Bone marrow aspirate smear: 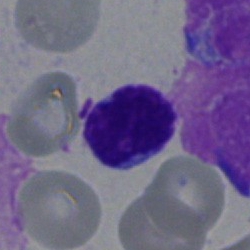

Classification = lymphocyte.